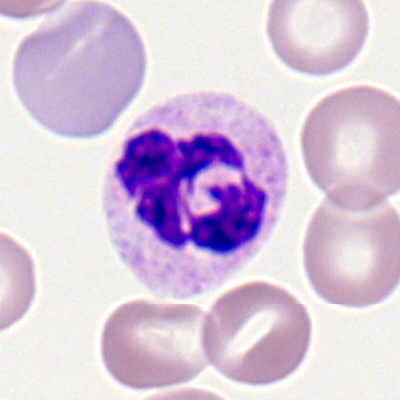 Q: Which cell type is shown here?
A: Segmented neutrophil.